Bone marrow aspirate smear:
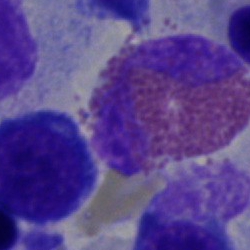
Cell: eosinophilic granulocyte.